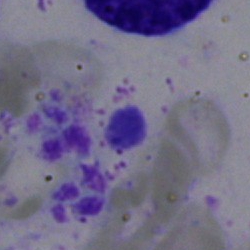

Classification — artefact.